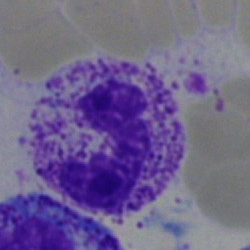

Specimen: bone marrow smear.
Classification: band-form neutrophil.